Bone marrow smear.
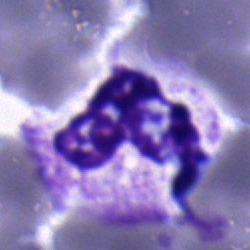
Q: What cell is this?
A: A neutrophil (segmented).